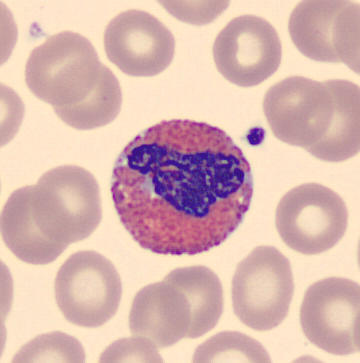 Impression — eosinophil.
360 by 363 pixels; CellaVision DM96 digital cell image; peripheral blood film.